Bone marrow smear: 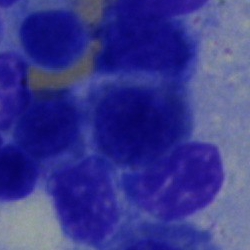

Cell at the center identified as a normoblast.